Bone marrow aspirate smear · 40× objective, oil immersion:
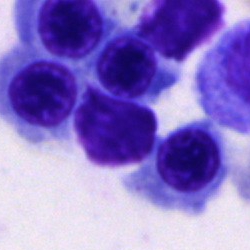
This is a nucleated red blood cell.